Single-cell crop · bone marrow smear — 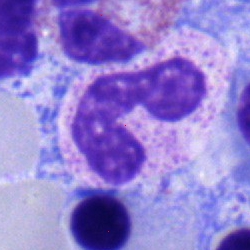
Cell at the center identified as a band-form neutrophil.